Single-cell crop; bone marrow aspirate smear — 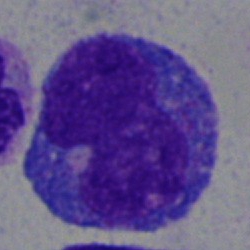
Progranulocyte.